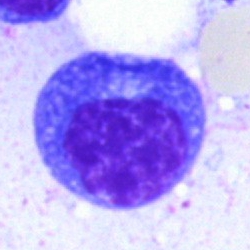
A nucleated red cell.